Brightfield, 40× oil-immersion objective; bone marrow aspirate smear:
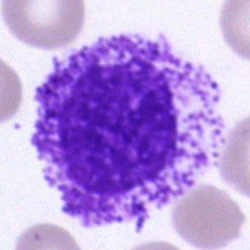Cell: myelocyte.